MGG-stained · bone marrow smear
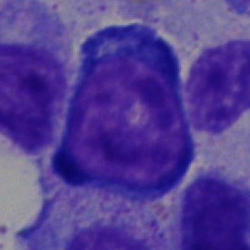

Cell = proerythroblast.